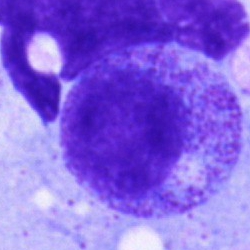
Progranulocyte.